Single-cell crop. Bone marrow smear.
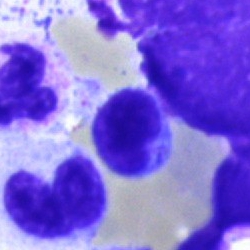The cell type is lymphocyte.